Pappenheim-stained. Bone marrow aspirate smear. Image size 250×250.
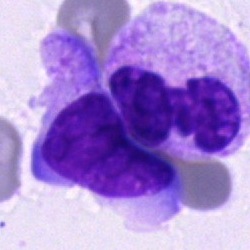

Cell type = unidentifiable cell.